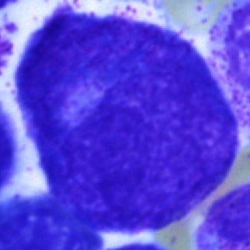
Bone marrow aspirate smear, cell at the center — promyelocyte.